Bone marrow aspirate smear
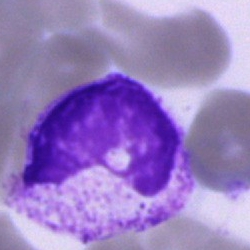
Showing an unidentifiable cell.